Bone marrow aspirate smear · 250 by 250 pixels: 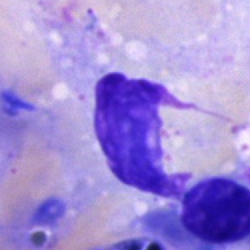Q: What is shown here?
A: Artefact.